Bone marrow smear:
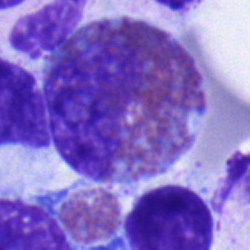

Q: Which cell type is shown here?
A: An eosinophilic granulocyte.